Bone marrow aspirate smear — 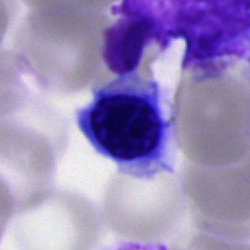Cell type — normoblast.